Bone marrow aspirate smear: 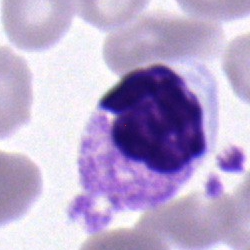 Morphology → segmented neutrophil.